May-Grünwald-Giemsa/Pappenheim stain · 250×250 · bone marrow aspirate smear.
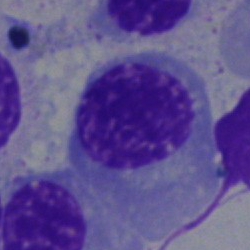
Specimen: bone marrow smear.
Morphological class: normoblast.